Field centered on one cell · bone marrow aspirate smear — 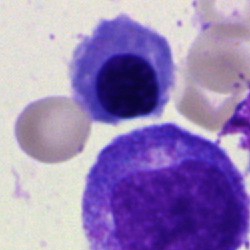
Cell type — erythroblast.